Bone marrow aspirate smear · cell of interest centered in the field — 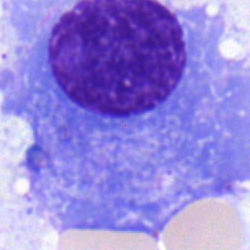

Cell type — plasma cell.